Bone marrow smear:
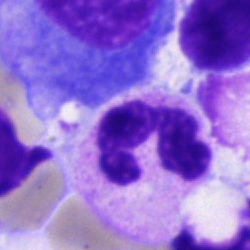
Morphological class = neutrophil (segmented).